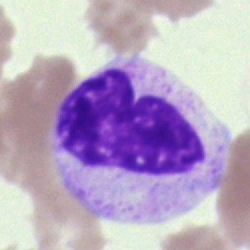
The cell shown is a metamyelocyte.